Bone marrow aspirate smear · 250×250 px — 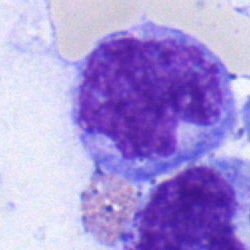Cell — monocyte.